Bone marrow aspirate smear. May-Grünwald-Giemsa/Pappenheim stain. Cropped around one cell.
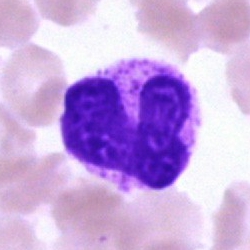 The cell is segmented neutrophil.